250 by 250 pixels. Bone marrow aspirate smear
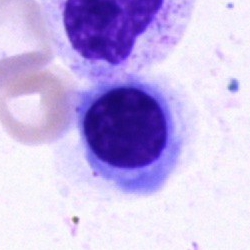Cell type — normoblast.